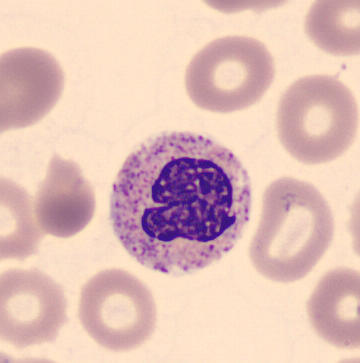
Peripheral blood film.
Cell: band-form neutrophil.